Bone marrow aspirate smear. Field centered on one cell — 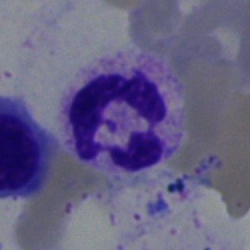
Impression → neutrophil (segmented).